Peripheral blood film: 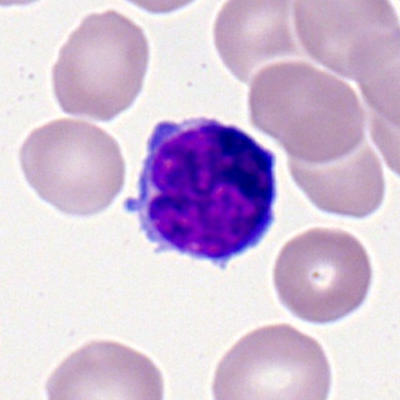Cell at the center identified as a lymphocyte.